Bone marrow aspirate smear
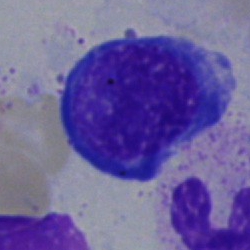

Classification: nucleated red blood cell.